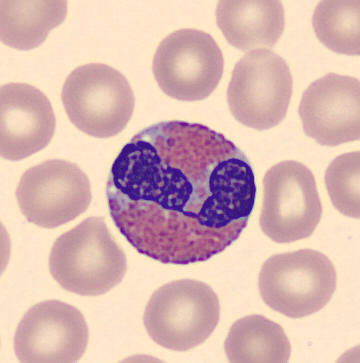
Peripheral blood film, cell at the center — eosinophilic granulocyte.